40× oil immersion; bone marrow smear
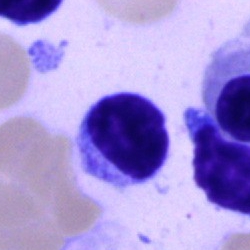The classification is lymphocyte.